Cell of interest centered in the field · 40× oil immersion · bone marrow smear: 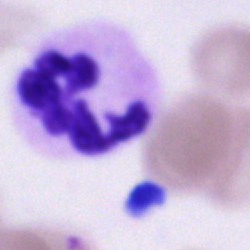 The cell shown is a neutrophil (segmented).